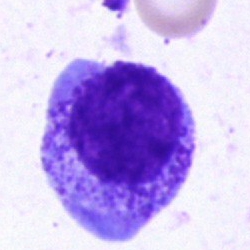
Bone marrow aspirate smear, cell at the center — progranulocyte.